100× objective, oil immersion · peripheral blood smear:
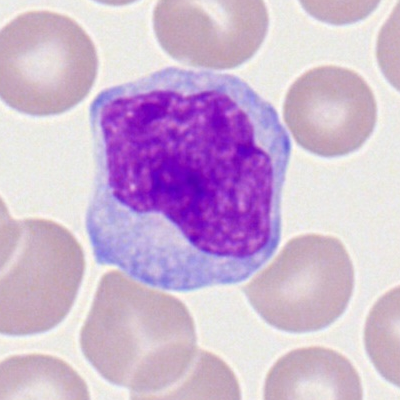

Classification — typical lymphocyte.